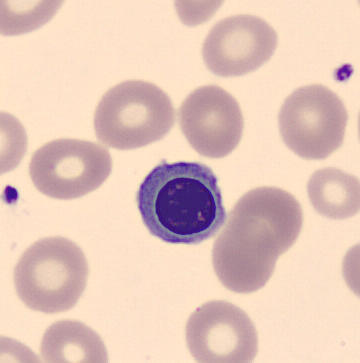

The cell type is normoblast.